Bone marrow aspirate smear: 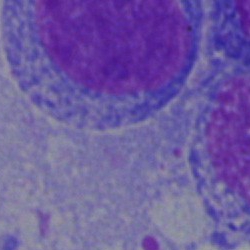

Specimen: bone marrow smear.
Classification: blast.